Bone marrow smear — 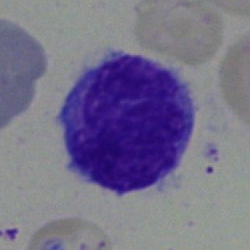
A monocyte.